May-Grünwald-Giemsa/Pappenheim stain; bone marrow smear; 40× oil immersion:
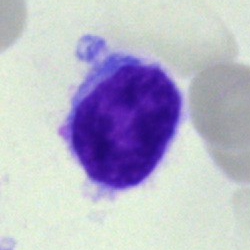

A hairy cell.